Peripheral blood smear. 100× oil immersion — 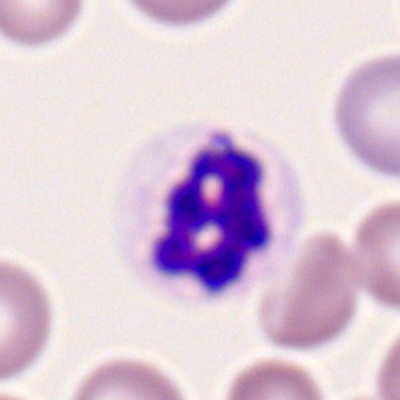 Specimen: peripheral blood film.
Morphological class: polymorphonuclear neutrophil.
Lineage: myeloid.